Bone marrow smear.
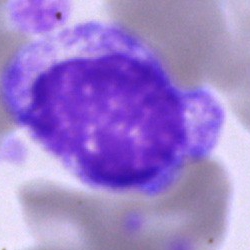

Cell — unidentifiable cell.